May-Grünwald-Giemsa stain · bone marrow smear · 250×250 px: 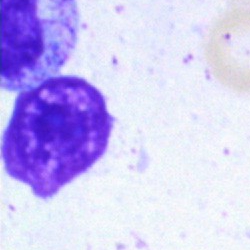
The morphological class is artifact.